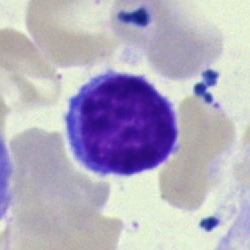 Cell at the center identified as a lymphocyte.